Bone marrow smear.
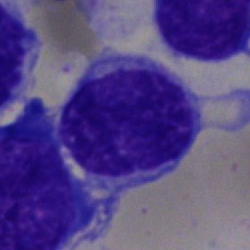

Cell type: blast.